Image size 400×400; peripheral blood smear — 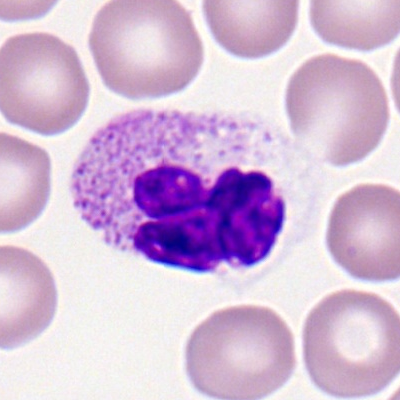
The cell is segmented neutrophil.